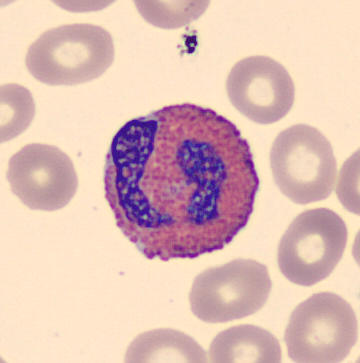 Specimen: peripheral blood smear.
Classification: eosinophilic granulocyte.
Image: 360×363.